Cell of interest centered in the field. Bone marrow smear. 250×250 — 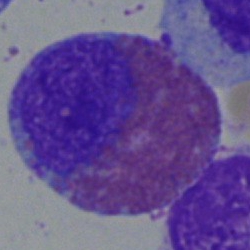
Eosinophil.